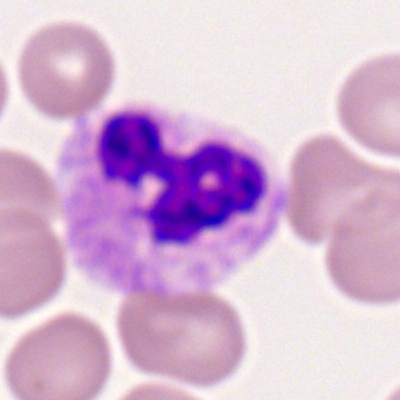 Impression — polymorphonuclear neutrophil.